May-Grünwald-Giemsa stain; bone marrow aspirate smear:
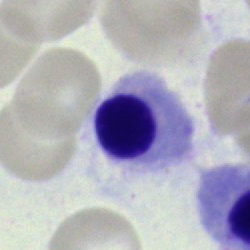
Showing a normoblast.